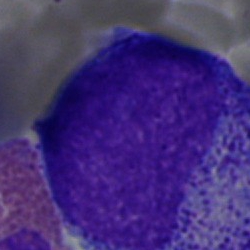

Bone marrow smear showing a promyelocyte.